Bone marrow smear:
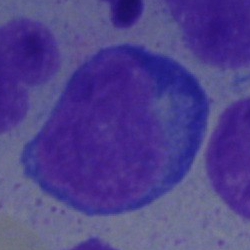
The cell shown is a pronormoblast.